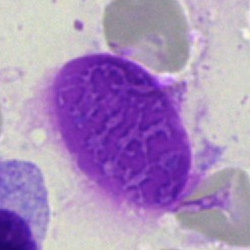 Cell — artefact.